Peripheral blood film.
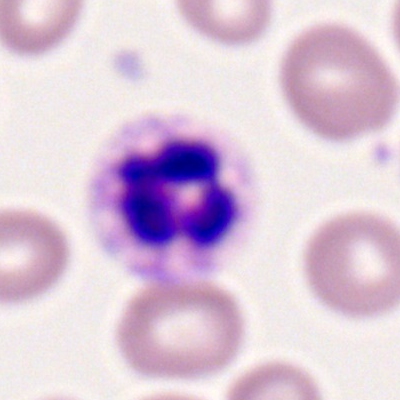 Morphological class: polymorphonuclear neutrophil.